Bone marrow smear.
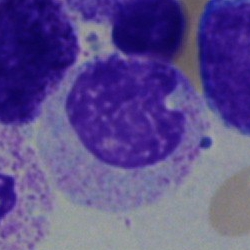

Q: What type of cell is this?
A: It is a myelocyte.